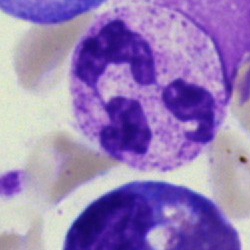

Cell type — neutrophil (segmented).